MGG-stained · field centered on one cell · bone marrow aspirate smear: 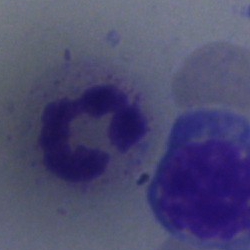

Neutrophil (segmented).